250×250; brightfield, 40× oil-immersion objective; bone marrow aspirate smear: 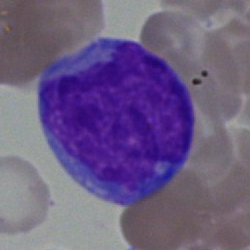
Q: What type of cell is this?
A: Blast.